Bone marrow smear. MGG-stained. 250 by 250 pixels: 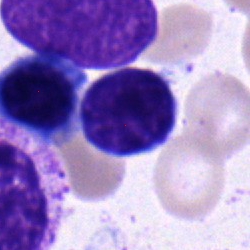

Q: Identify the cell.
A: A lymphocyte.